Cropped around one cell; bone marrow smear.
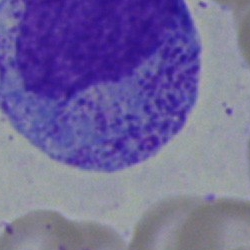Classification = myelocyte.